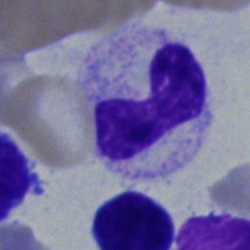

Q: What type of cell is this?
A: It is a band-form neutrophil.